Cropped around one cell; bone marrow aspirate smear:
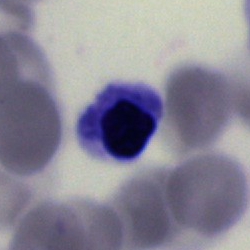Cell: normoblast.